Bone marrow smear: 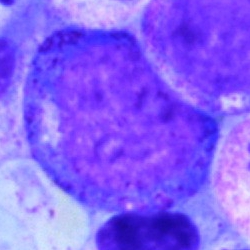
Specimen: bone marrow aspirate smear.
Cell type: promyelocyte.
Lineage: myeloid.